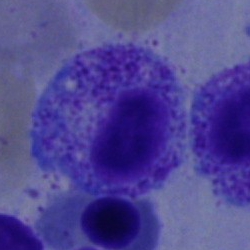

Cell type = myelocyte.